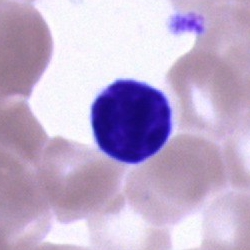Cell at the center identified as a lymphocyte.